Bone marrow aspirate smear · MGG-stained:
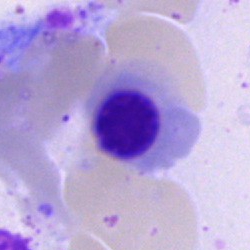
{"cell_type": "nucleated red cell", "lineage": "erythroid"}